Peripheral blood film — 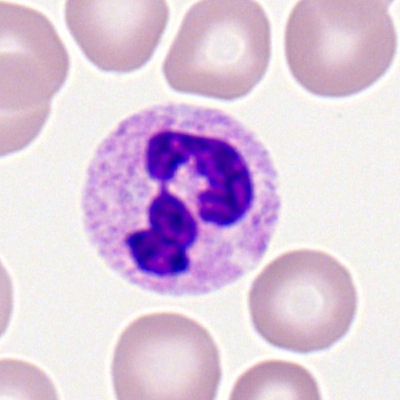
Cell at the center identified as a segmented neutrophil.